May-Grünwald-Giemsa/Pappenheim stain. Bone marrow smear — 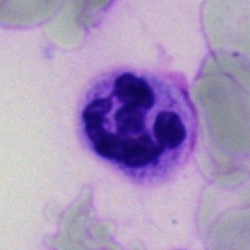 Classification: segmented neutrophil.